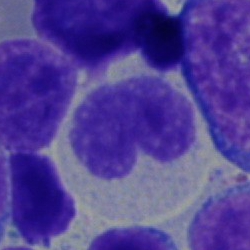
Cell — band-form neutrophil.